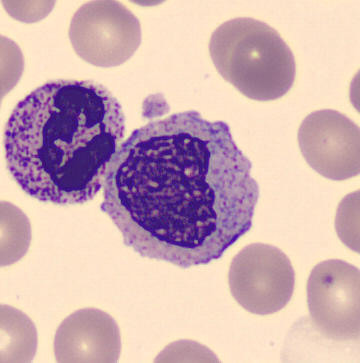Impression → metamyelocyte.

Peripheral blood smear. 360 by 363 pixels.